Single-cell crop · peripheral blood film — 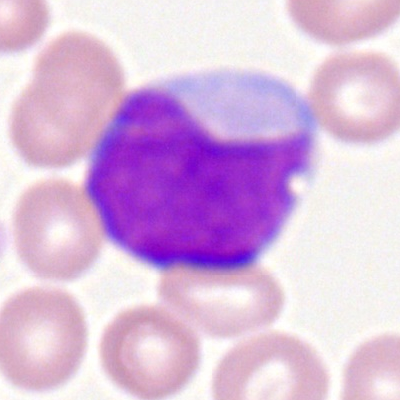

Specimen: peripheral blood film.
Morphological class: myeloid blast.
Lineage: myeloid.